Bone marrow aspirate smear:
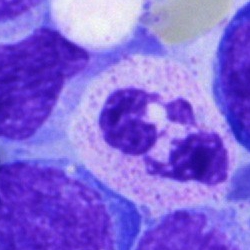Morphological class: polymorphonuclear neutrophil.